Single-cell crop; bone marrow aspirate smear:
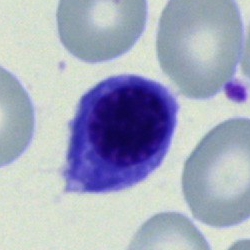 Morphology consistent with a nucleated red blood cell.